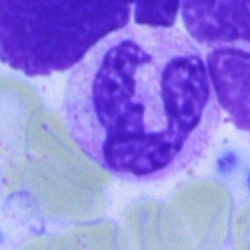Q: Identify the cell.
A: It is a polymorphonuclear neutrophil.